Cell of interest centered in the field. Bone marrow smear: 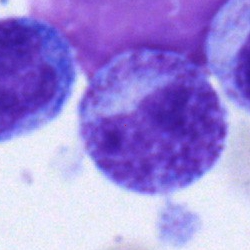 Cell at the center identified as a metamyelocyte.